Bone marrow smear — 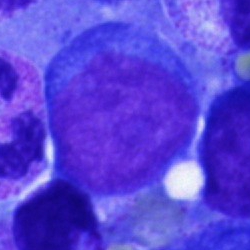 Morphology → blast.